Bone marrow smear.
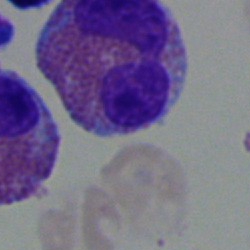Q: What is the morphological classification of this cell?
A: Eosinophil.